Bone marrow aspirate smear · MGG-stained.
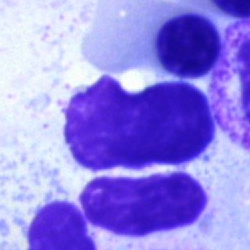 {"cell_type": "artifact"}